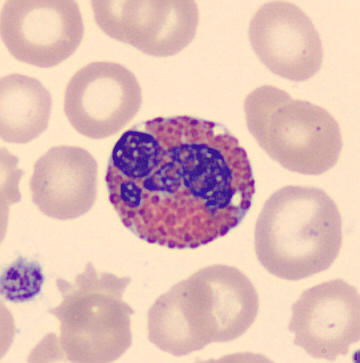
CellaVision DM96. Peripheral blood smear. May-Grünwald-Giemsa-stained.
{"cell_type": "eosinophil"}